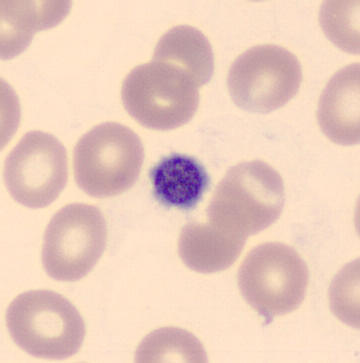
Peripheral blood film · automated cell imaging (CellaVision DM96).

Impression — thrombocyte.